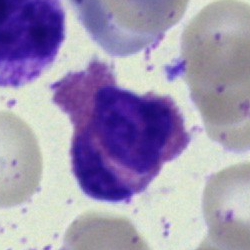

The cell type is eosinophilic granulocyte.